Cropped around one cell · bone marrow aspirate smear · 40× oil immersion: 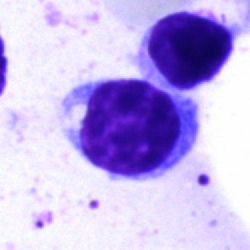
Q: What is the morphological classification of this cell?
A: It is a lymphocyte.